Bone marrow aspirate smear. 250×250 px: 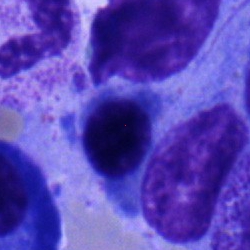
Cell at the center identified as a normoblast.